Bone marrow aspirate smear — 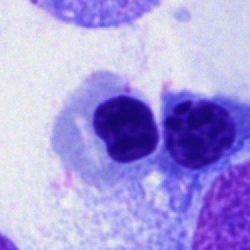
This is a nucleated red blood cell.